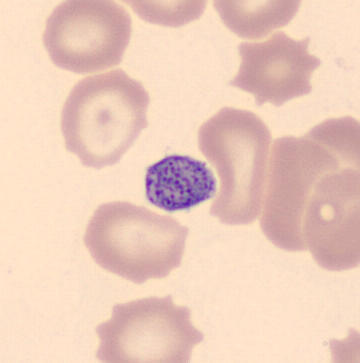

Imaged on a CellaVision DM96 analyser. 360 by 363 pixels. Peripheral blood smear.

Cell type: thrombocyte.